100× oil immersion; peripheral blood film: 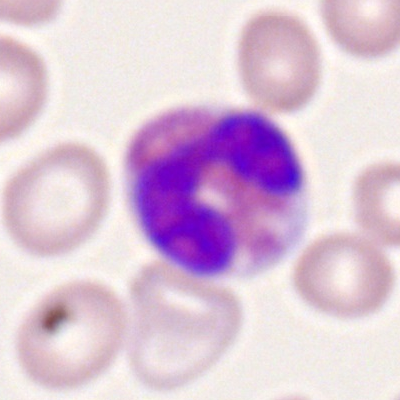

Cell: eosinophilic granulocyte.